Field centered on one cell · bone marrow smear · image size 250×250: 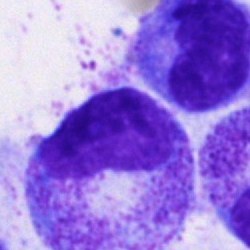
Cell at the center identified as a progranulocyte.